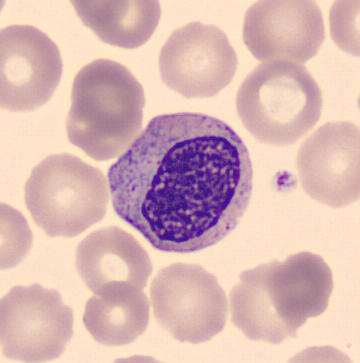 Cell at the center identified as a myelocyte.

Peripheral blood smear.